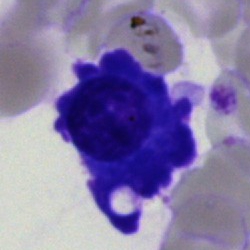

Impression → plasmacyte.